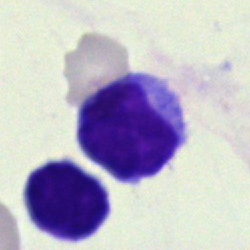Q: Identify the cell.
A: This is a lymphocyte.